Bone marrow aspirate smear; brightfield, 40× oil-immersion objective; 250 by 250 pixels
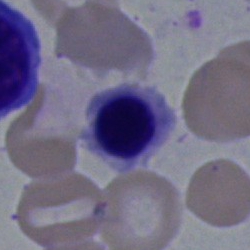

Q: What cell is this?
A: Normoblast.